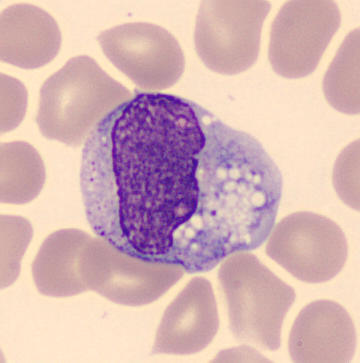
A monocyte.